Pappenheim-stained · bone marrow aspirate smear · cell of interest centered in the field — 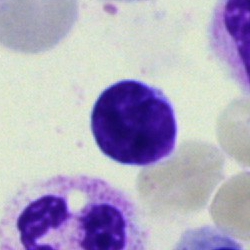

Impression — lymphocyte.